Bone marrow smear:
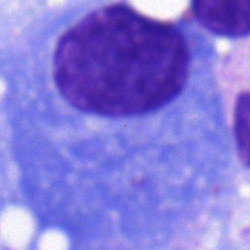
A plasma cell.